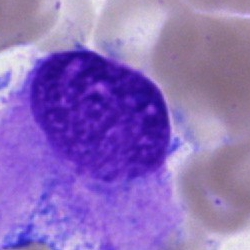 Cell = artifact.